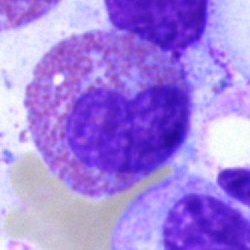 Q: Which cell type is shown here?
A: This is an eosinophil.